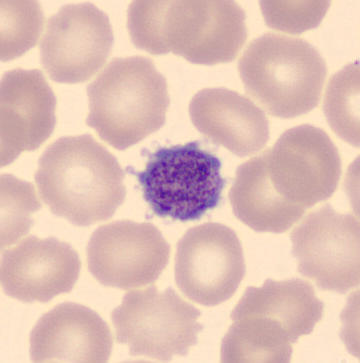
Q: What is shown here?
A: This is a platelet.
360 by 363 pixels; peripheral blood film.